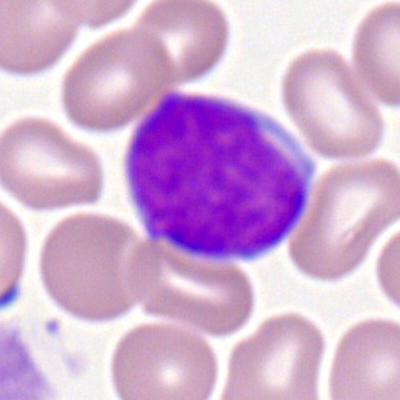
Cell — myeloblast.